Cell of interest centered in the field · bone marrow smear · brightfield microscopy, 40× oil immersion
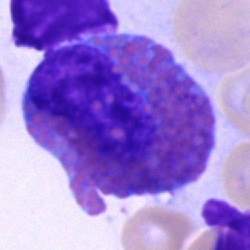Impression → eosinophilic granulocyte.